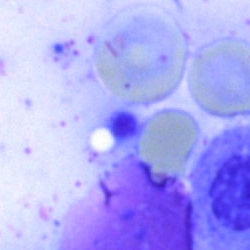

Cell — unidentifiable cell.